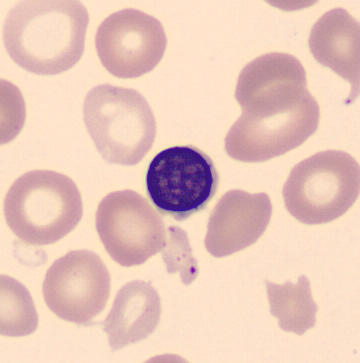

Single-cell crop. Peripheral blood film.
Morphology consistent with a normoblast.